40× objective, oil immersion · bone marrow aspirate smear: 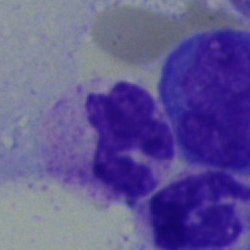Polymorphonuclear neutrophil.